250 by 250 pixels. Bone marrow smear. May-Grünwald-Giemsa/Pappenheim stain:
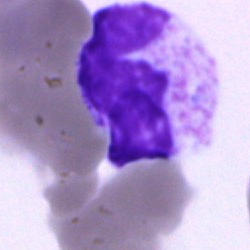 Classification = polymorphonuclear neutrophil.